Bone marrow smear
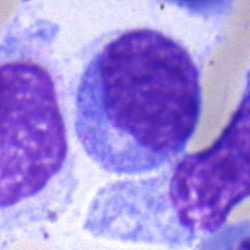The cell type is myelocyte.